Bone marrow aspirate smear:
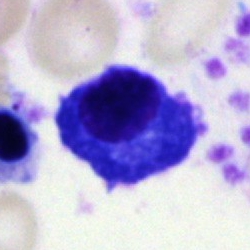
The cell shown is a plasmacyte.